Bone marrow smear: 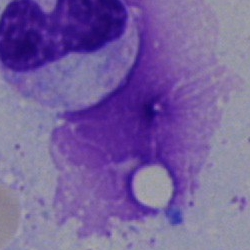 Q: What is shown here?
A: Artefact.